Bone marrow smear: 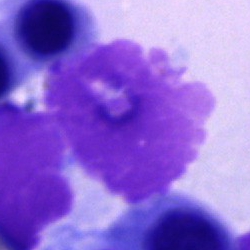
Cell at the center identified as an artifact.